Bone marrow smear · brightfield, 40× oil-immersion objective.
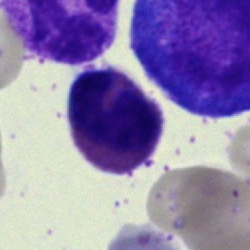 The classification is eosinophilic granulocyte.